Bone marrow aspirate smear · MGG-stained:
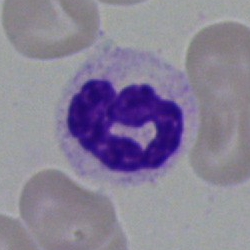 Q: Identify the cell.
A: A neutrophil (segmented).